Brightfield, 40× oil-immersion objective. Bone marrow aspirate smear — 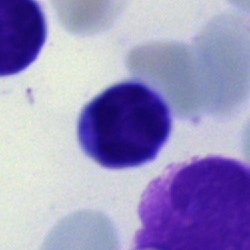 Cell at the center identified as a lymphocyte.